Bone marrow aspirate smear:
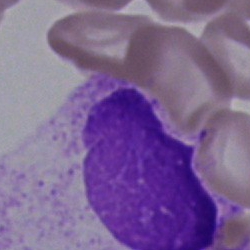Artifact.